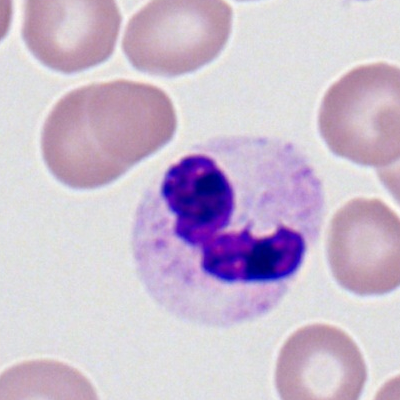 Specimen: peripheral blood smear.
Morphological class: segmented neutrophil.
Lineage: myeloid.